Peripheral blood smear.
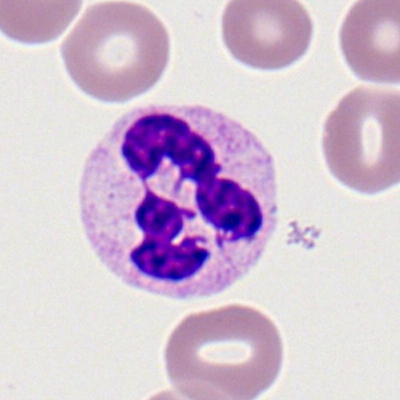 Showing a neutrophil (segmented).